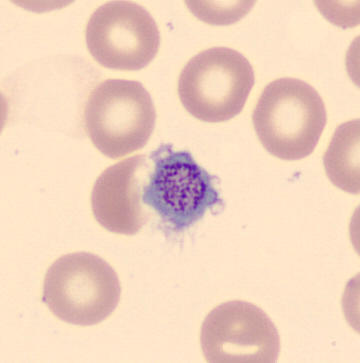

Peripheral blood film.
Morphological class: thrombocyte.